Bone marrow smear.
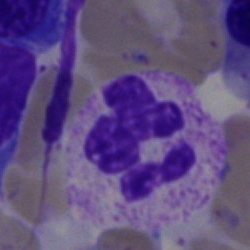

The cell shown is a polymorphonuclear neutrophil.